Bone marrow smear — 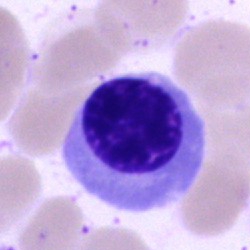Specimen: bone marrow smear.
Cell: nucleated red cell.
Lineage: erythroid.